Bone marrow aspirate smear
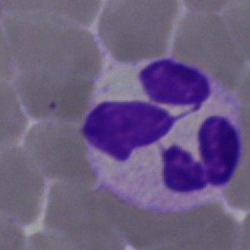

Classification — segmented neutrophil.